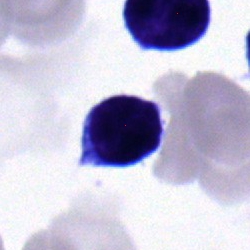 The cell is lymphocyte.